Peripheral blood smear: 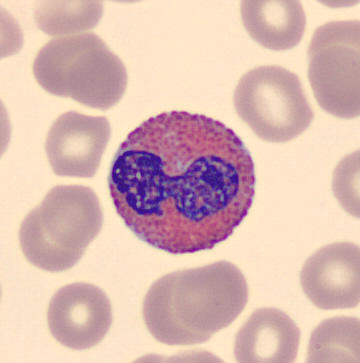

Showing an eosinophilic granulocyte.